Bone marrow smear; May-Grünwald-Giemsa/Pappenheim stain.
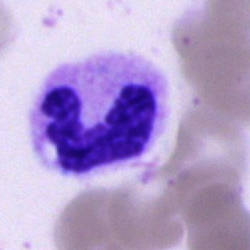 The cell shown is a neutrophil (segmented).